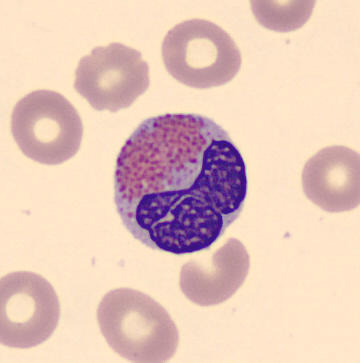
The cell shown is an eosinophilic granulocyte.